250×250 · bone marrow smear
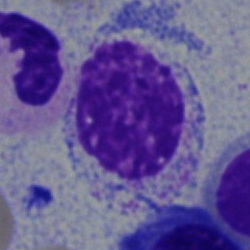 Q: Identify the cell.
A: It is a myelocyte.